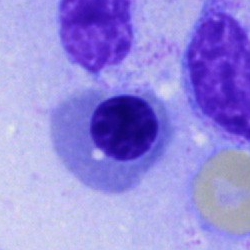

A nucleated red cell.